Bone marrow aspirate smear.
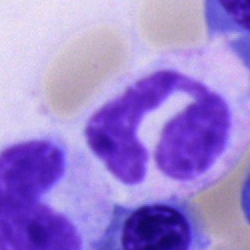Morphological class: polymorphonuclear neutrophil.